Bone marrow aspirate smear. MGG-stained: 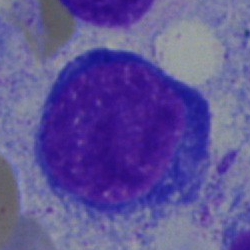

Q: Identify the cell.
A: A proerythroblast.